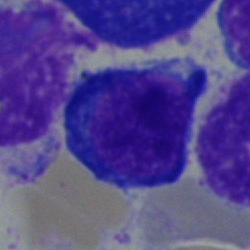 Cell type — proerythroblast.